Bone marrow smear
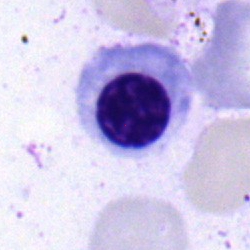
The cell is normoblast.